Bone marrow aspirate smear. Single-cell crop — 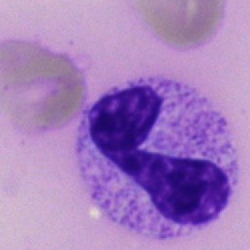

Cell at the center identified as a segmented neutrophil.